Brightfield microscopy, 40× oil immersion; bone marrow aspirate smear:
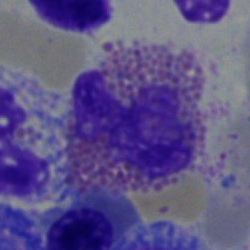Cell type — eosinophilic granulocyte.